Field centered on one cell; bone marrow smear; Pappenheim-stained: 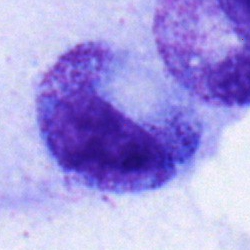
A promyelocyte.